Bone marrow smear; May-Grünwald-Giemsa/Pappenheim stain:
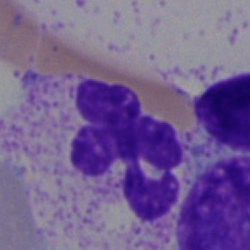
Morphology consistent with a segmented neutrophil.